Peripheral blood film
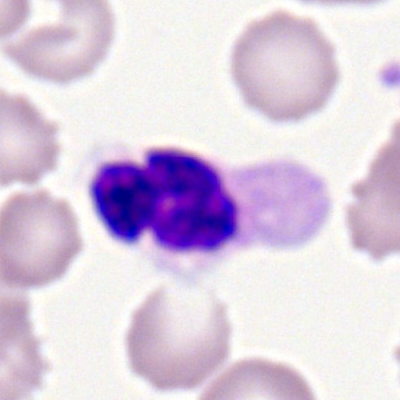{"cell_type": "polymorphonuclear neutrophil"}